May-Grünwald-Giemsa/Pappenheim stain; bone marrow aspirate smear: 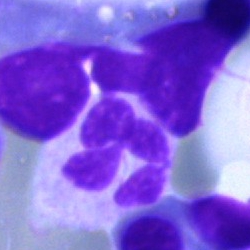Cell at the center identified as a polymorphonuclear neutrophil.